Bone marrow smear: 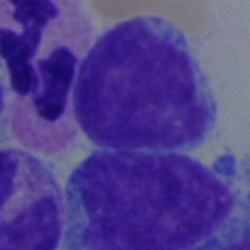
Morphology consistent with a blast cell.